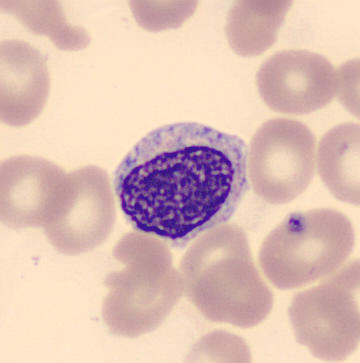
Impression — myelocyte.